May-Grünwald-Giemsa stain · bone marrow smear — 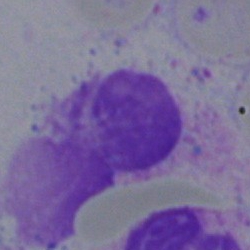 The cell is artifact.